Brightfield, 40× oil-immersion objective · bone marrow aspirate smear.
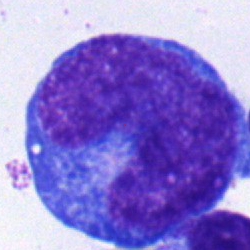 Specimen: bone marrow aspirate smear.
Cell type: promyelocyte.
Lineage: myeloid.